250 by 250 pixels; MGG-stained; bone marrow smear — 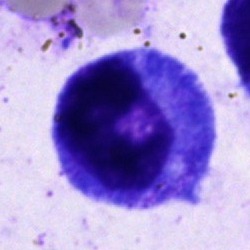
{"cell_type": "promyelocyte", "lineage": "myeloid"}